Bone marrow smear:
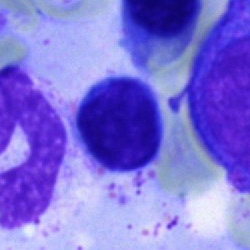

Lymphocyte.